Single-cell crop. Peripheral blood film. Image size 400×400: 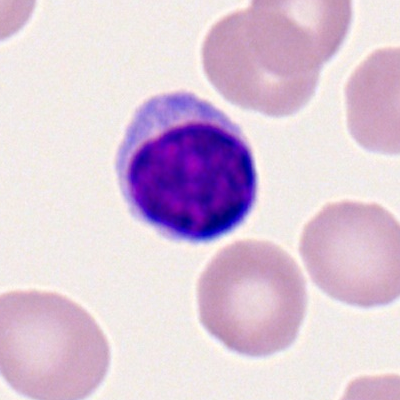
A typical lymphocyte.